Bone marrow smear:
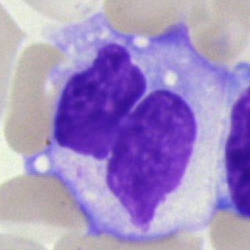

Cell at the center identified as a monocyte.